Field centered on one cell · bone marrow smear:
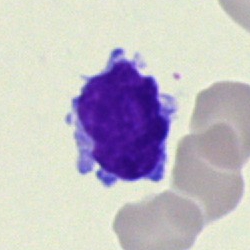

Morphological class: lymphocyte.